250×250. Bone marrow smear: 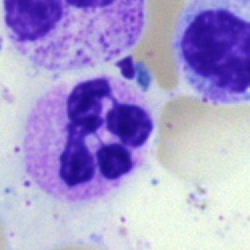
Classification: neutrophil (segmented).